MGG-stained · bone marrow aspirate smear · 250×250 px.
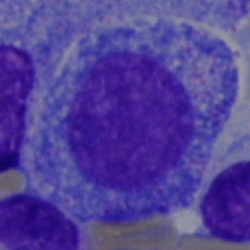

Morphological class: progranulocyte.